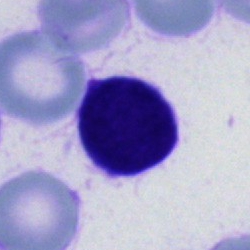

Morphological class: unidentifiable cell.